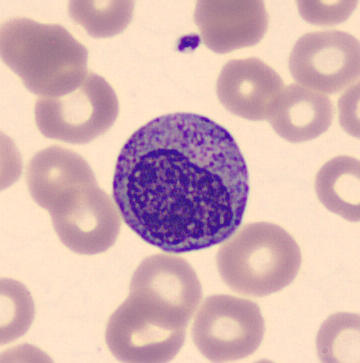
Preparation: MGG-stained. Cropped around one cell. Peripheral blood film.

A myelocyte.